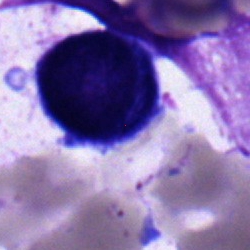
{"cell_type": "blast cell"}